250×250 px; bone marrow aspirate smear; field centered on one cell:
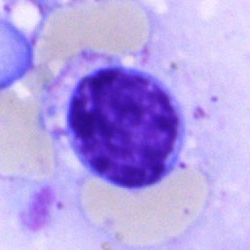 Lymphocyte.